Bone marrow smear
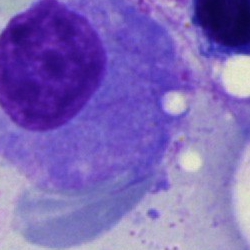

Q: Which cell type is shown here?
A: A plasma cell.